Peripheral blood film — 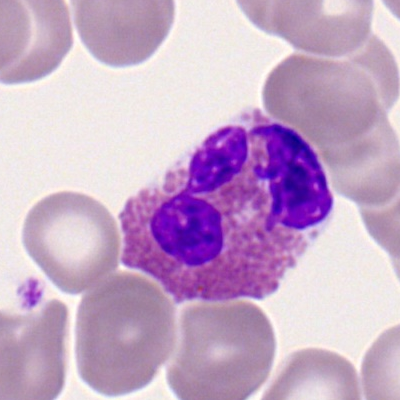

Cell type = eosinophilic granulocyte.